Bone marrow aspirate smear.
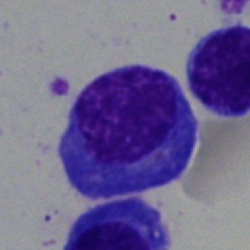Cell = plasma cell.